Bone marrow smear
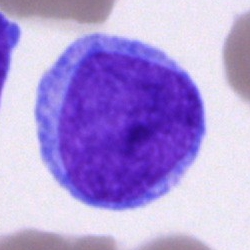
This is a blast.